360×363 px; peripheral blood film; cropped around one cell — 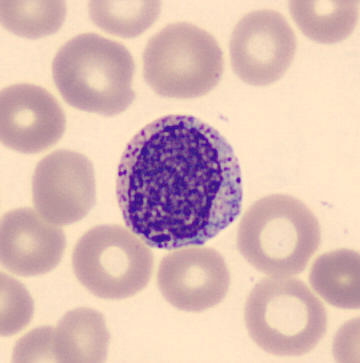Impression — myelocyte.